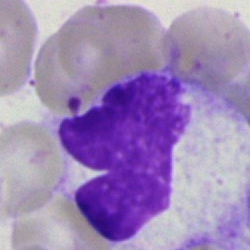
Showing an artifact.